Peripheral blood smear. Image size 400×400
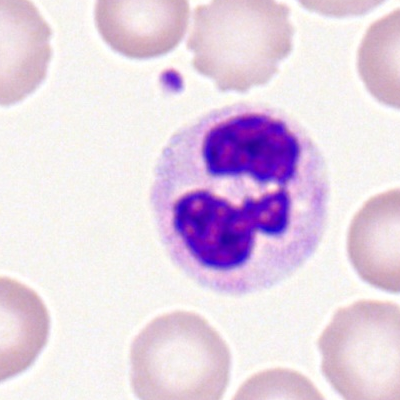

Impression — polymorphonuclear neutrophil.